Bone marrow smear.
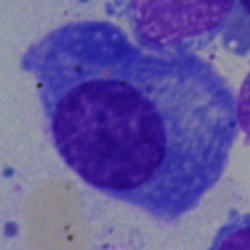
The classification is plasma cell.